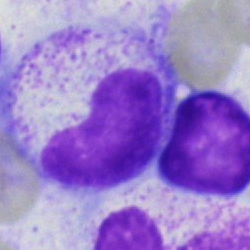Q: What is the morphological classification of this cell?
A: It is a metamyelocyte.